Bone marrow aspirate smear:
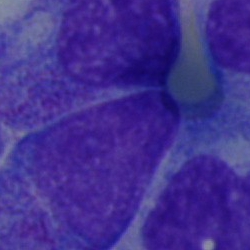

Morphology consistent with a promyelocyte.